250×250 · bone marrow smear · May-Grünwald-Giemsa/Pappenheim stain
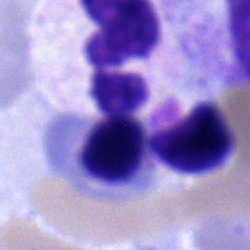 The morphological class is nucleated red cell.